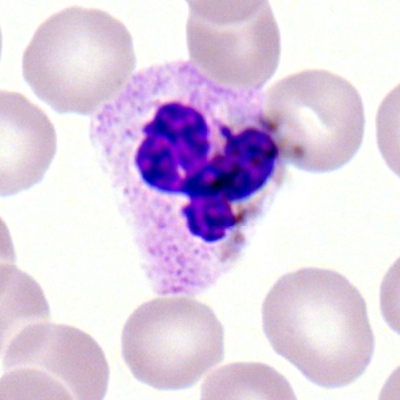 Showing a neutrophil (segmented).